Bone marrow smear.
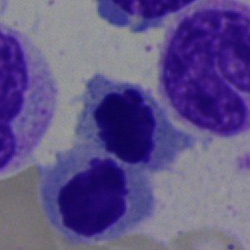

Morphology — nucleated red blood cell.